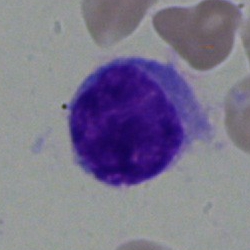

Cell type: hairy cell.